Bone marrow aspirate smear
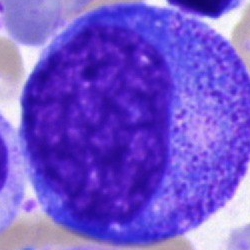 Specimen: bone marrow aspirate smear.
Cell: promyelocyte.